Bone marrow smear:
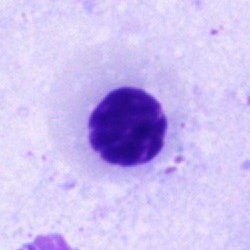 Specimen: bone marrow smear.
Cell type: normoblast.
Lineage: erythroid.